250×250 px; bone marrow smear:
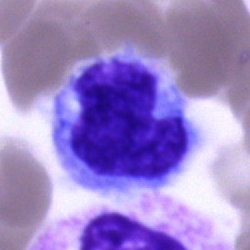Cell = monocyte.